40× oil immersion. Bone marrow smear. Field centered on one cell — 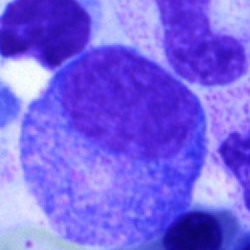
Showing a progranulocyte.